250×250 · 40× oil immersion · bone marrow smear.
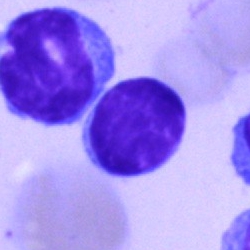Morphology → lymphocyte.